Brightfield microscopy, 40× oil immersion. Bone marrow aspirate smear:
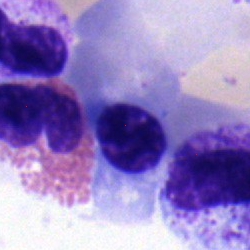

Cell type: nucleated red cell.